Bone marrow aspirate smear — 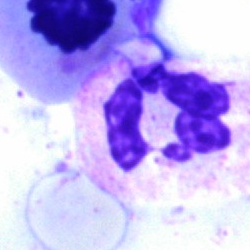
Specimen: bone marrow smear.
Cell type: segmented neutrophil.